Peripheral blood smear.
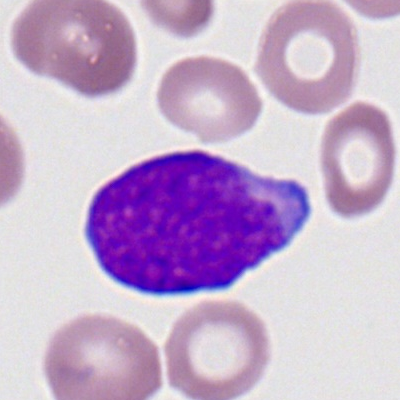Specimen: peripheral blood smear.
Cell: myeloblast.
Lineage: myeloid.